Bone marrow aspirate smear:
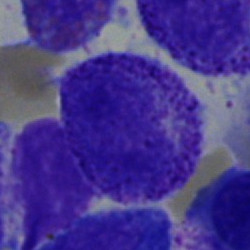
Morphology consistent with a myelocyte.